Bone marrow smear
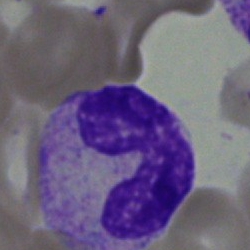Impression — stab cell.